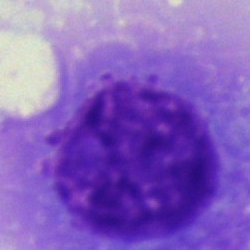

Morphology consistent with an artefact.